Cropped around one cell. Bone marrow smear — 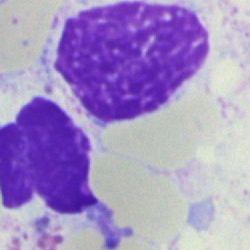
Specimen: bone marrow aspirate smear.
Classification: artifact.